Single-cell crop · bone marrow aspirate smear: 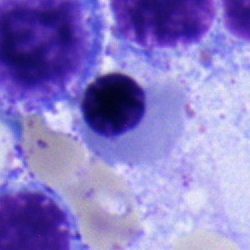
Cell type = nucleated red cell.